Bone marrow aspirate smear · Pappenheim-stained · 40× objective, oil immersion: 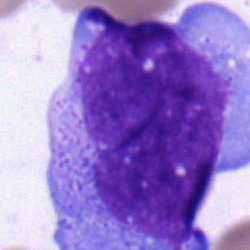A blast cell.